Bone marrow smear:
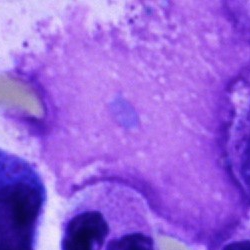

The cell shown is an artefact.